Peripheral blood film · cropped around one cell:
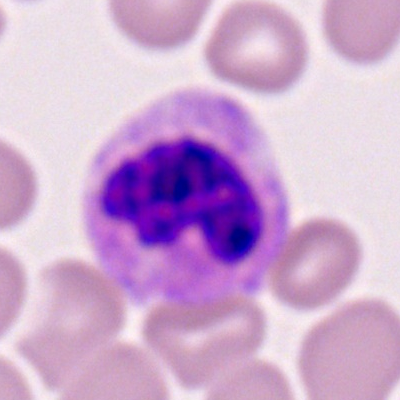

Impression → polymorphonuclear neutrophil.